Bone marrow aspirate smear: 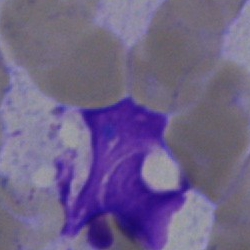

Showing an artefact.